Bone marrow aspirate smear.
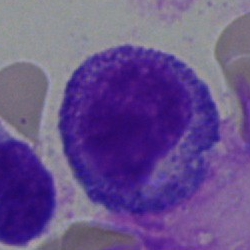 Cell at the center identified as a promyelocyte.